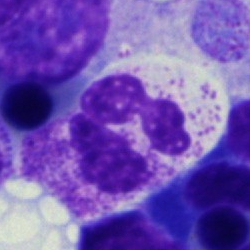

Q: What type of cell is this?
A: This is a neutrophil (segmented).